40× oil immersion; bone marrow smear:
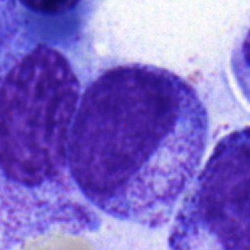 Q: What is the morphological classification of this cell?
A: This is a myelocyte.